Bone marrow aspirate smear: 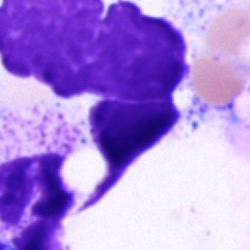

Q: What is shown here?
A: This is an artifact.